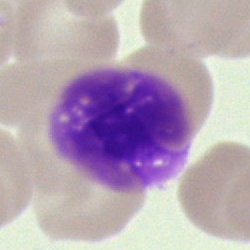The classification is artefact.